Bone marrow aspirate smear.
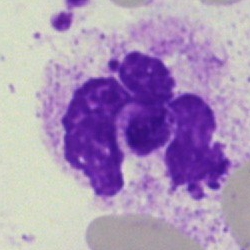An artefact.